Bone marrow aspirate smear
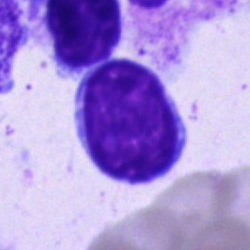 Cell type: plasma cell.